Bone marrow aspirate smear. 250×250 px — 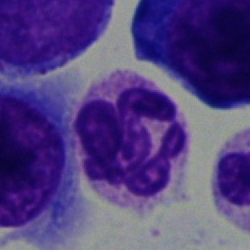 Morphology consistent with a neutrophil (segmented).